250×250; bone marrow smear:
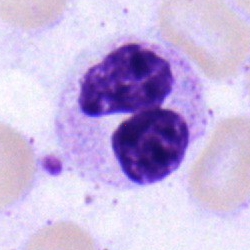
Cell at the center identified as a neutrophil (segmented).